Image size 250×250; bone marrow smear: 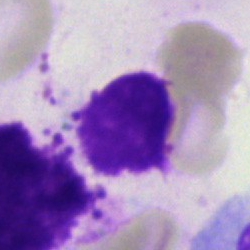An artifact.